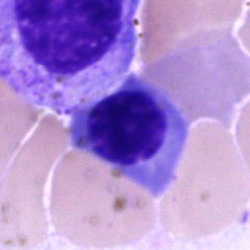 Q: Which cell type is shown here?
A: A normoblast.